Bone marrow aspirate smear — 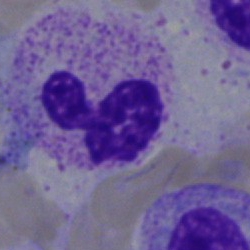
Specimen: bone marrow aspirate smear.
Classification: neutrophil (segmented).